May-Grünwald-Giemsa/Pappenheim stain; brightfield microscopy, 40× oil immersion; bone marrow aspirate smear: 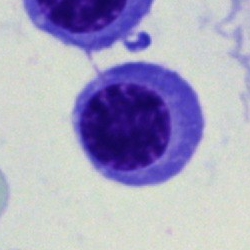Specimen: bone marrow smear.
Morphological class: nucleated red blood cell.
Lineage: erythroid.